Bone marrow smear: 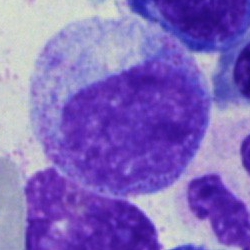This is a promyelocyte.